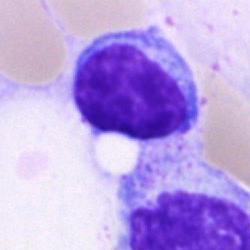
Showing a lymphocyte.